Bone marrow aspirate smear · 40× oil immersion.
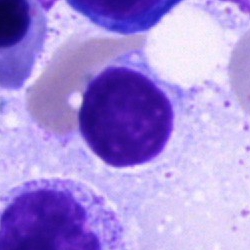

{"cell_type": "lymphocyte"}